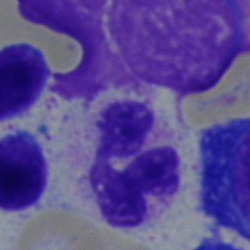 Cell: neutrophil (segmented).